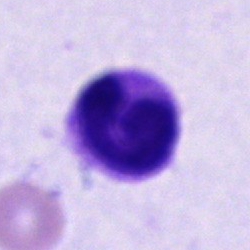

Bone marrow smear showing a segmented neutrophil.